Peripheral blood film — 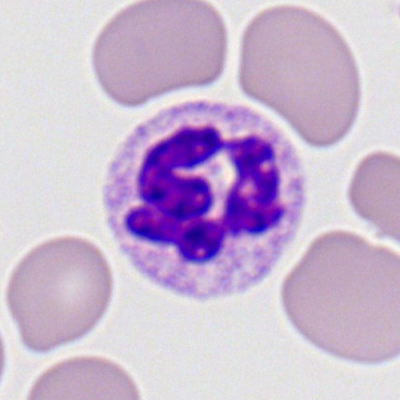

Impression — neutrophil (segmented).